Brightfield, 40× oil-immersion objective; bone marrow aspirate smear:
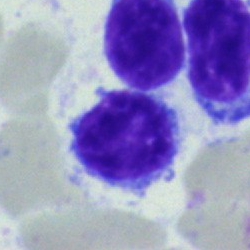{"cell_type": "lymphocyte", "lineage": "lymphoid"}